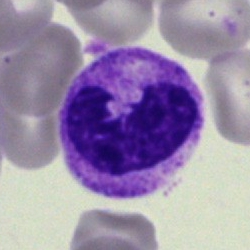 {"cell_type": "stab cell", "lineage": "myeloid"}